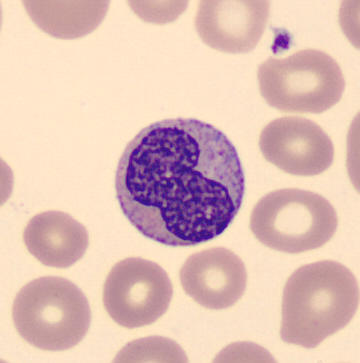 Morphological class = metamyelocyte.

Acquisition: Field centered on one cell · imaged on a CellaVision DM96 analyser · peripheral blood smear.